Bone marrow aspirate smear: 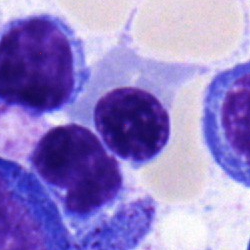 A normoblast.